Peripheral blood film
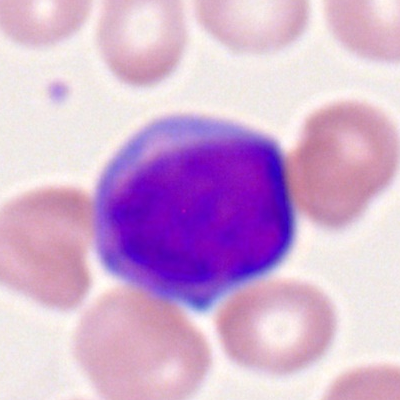

This is a myeloid blast.